Brightfield, 40× oil-immersion objective · bone marrow smear · 250 by 250 pixels
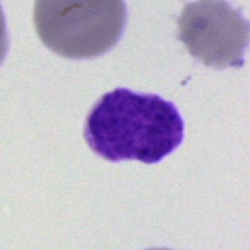 Impression — artefact.